Peripheral blood smear.
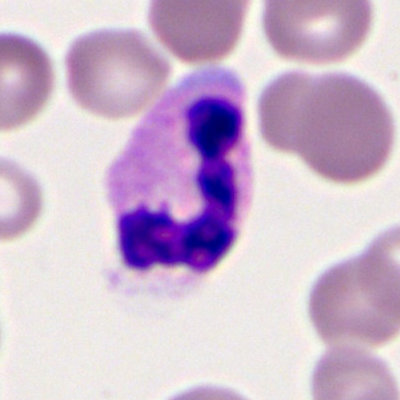Impression → neutrophil (segmented).